Cell of interest centered in the field. Bone marrow aspirate smear.
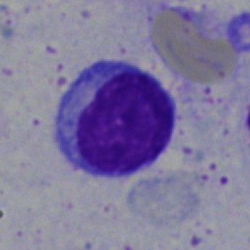

This is a lymphocyte.